Bone marrow aspirate smear
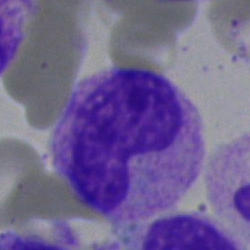 The cell shown is a band-form neutrophil.